Bone marrow aspirate smear; cell of interest centered in the field:
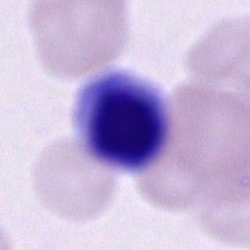

An unidentifiable cell.